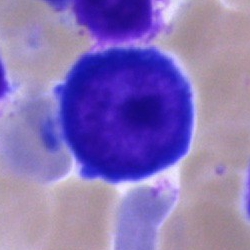
Bone marrow aspirate smear, cell at the center — proerythroblast.